Peripheral blood film. Romanowsky-stained.
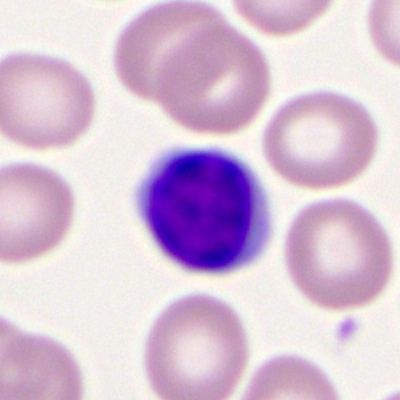
{"cell_type": "lymphocyte", "lineage": "lymphoid"}